Bone marrow aspirate smear — 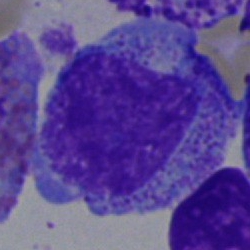 Q: What is shown here?
A: It is a progranulocyte.